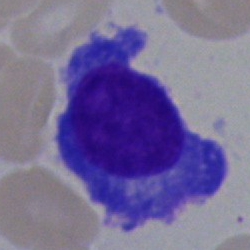Impression → plasmacyte.